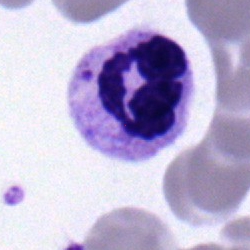 Q: What is the morphological classification of this cell?
A: A polymorphonuclear neutrophil.